Bone marrow aspirate smear: 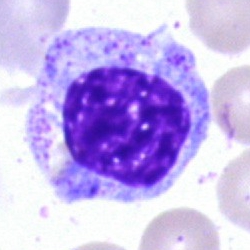 This is a myelocyte.